Bone marrow aspirate smear: 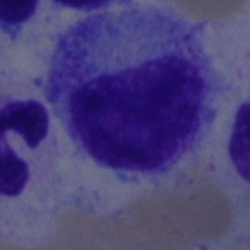 Cell = promyelocyte.